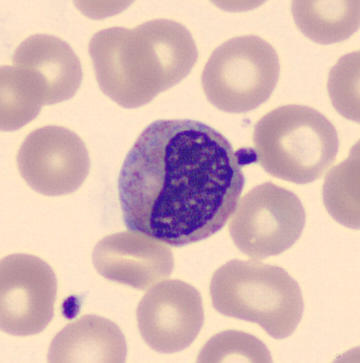
Classification: myelocyte.
Peripheral blood film; single-cell crop.